Bone marrow smear · image size 250×250.
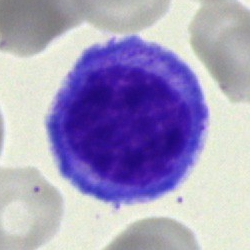Impression — progranulocyte.